Peripheral blood smear — 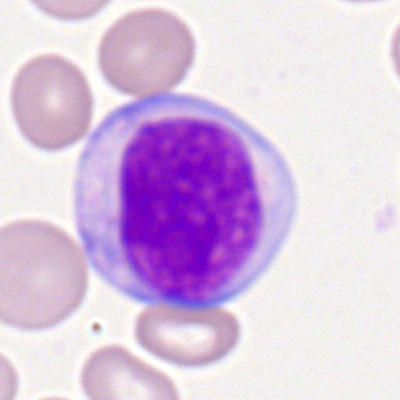

Cell at the center identified as a lymphocyte.